Peripheral blood film. 400×400 px:
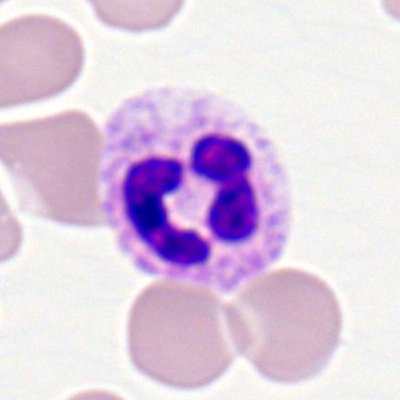
Classification — polymorphonuclear neutrophil.